Pappenheim-stained. Bone marrow smear. Single-cell crop
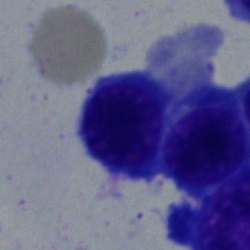 This is a nucleated red cell.